Bone marrow smear. Image size 250×250: 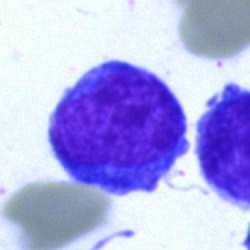

Blast.